Bone marrow aspirate smear
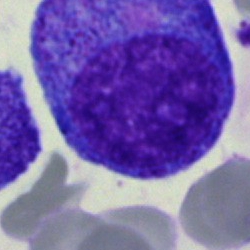

Cell type = progranulocyte.